Bone marrow smear.
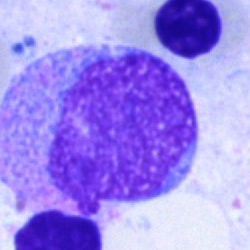Morphology → artifact.